Bone marrow smear: 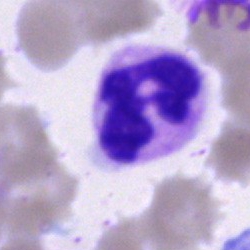

Cell at the center identified as a polymorphonuclear neutrophil.